Bone marrow aspirate smear · brightfield, 40× oil-immersion objective.
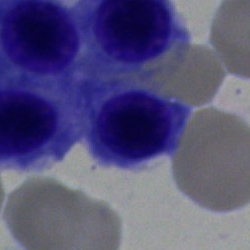

Cell = nucleated red blood cell.